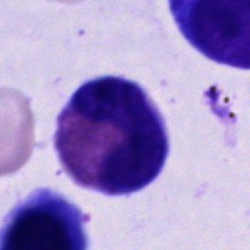 Q: What cell is this?
A: It is an eosinophil.